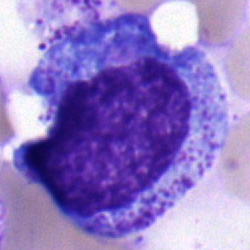The morphological class is myelocyte.